Field centered on one cell; bone marrow smear: 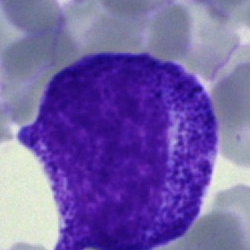Q: Identify the cell.
A: A promyelocyte.